Bone marrow smear — 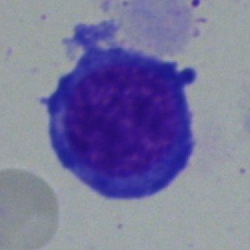Q: Which cell type is shown here?
A: A normoblast.